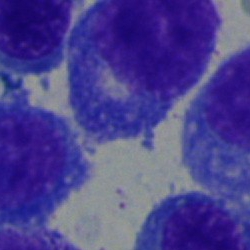

Single-cell crop from a bone marrow smear: plasma cell.